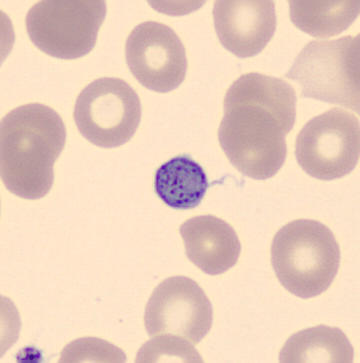A platelet (thrombocyte).
Peripheral blood film.